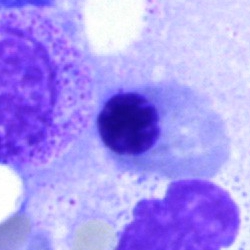Q: What type of cell is this?
A: It is a nucleated red blood cell.